Bone marrow aspirate smear · 250 by 250 pixels
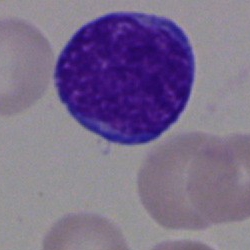Cell — blast.